Bone marrow aspirate smear
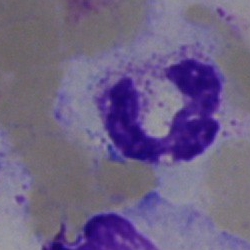The cell shown is a neutrophil (segmented).